Bone marrow smear:
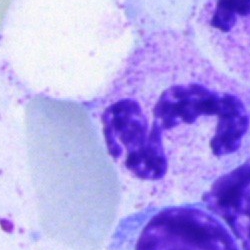

The cell shown is a segmented neutrophil.